Bone marrow smear
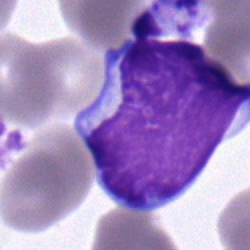
Showing a lymphocyte.